Bone marrow smear — 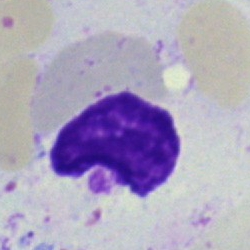

Morphology consistent with an artifact.